Bone marrow aspirate smear.
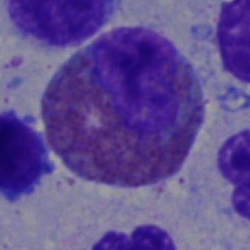

Showing an eosinophilic granulocyte.